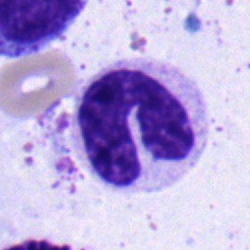 Morphological class = band neutrophil.